Bone marrow smear — 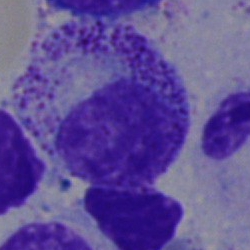Morphology consistent with a myelocyte.